Romanowsky-stained; peripheral blood film: 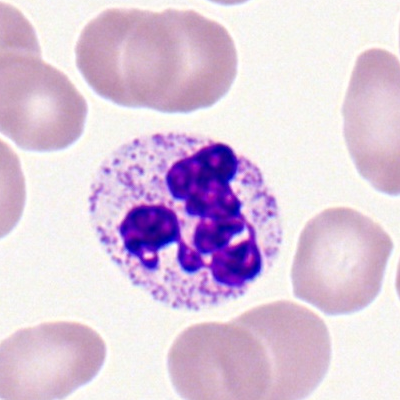

Morphological class: neutrophil (segmented).